250×250 px; field centered on one cell; bone marrow smear:
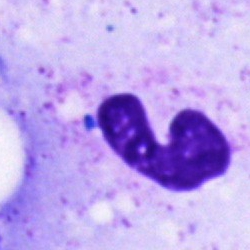This is a stab cell.